Cell of interest centered in the field; bone marrow smear.
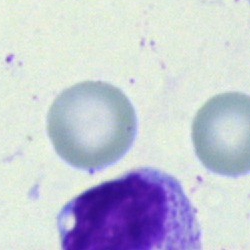
Morphology consistent with an unidentifiable cell.